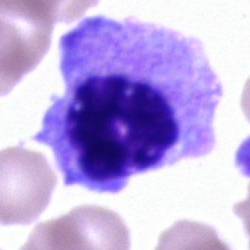Morphological class = unidentifiable cell.